May-Grünwald-Giemsa/Pappenheim stain; bone marrow aspirate smear
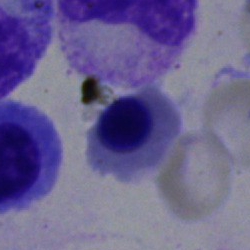 A nucleated red blood cell.